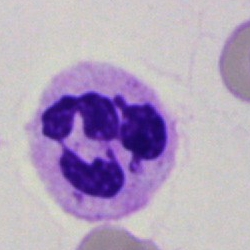Morphology → segmented neutrophil.